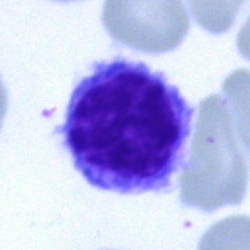
Bone marrow smear showing a hairy cell.